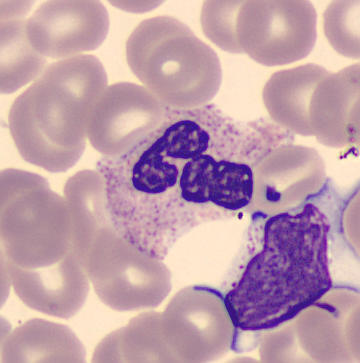Segmented neutrophil.

MGG stain. Peripheral blood smear.